Bone marrow aspirate smear · Pappenheim-stained — 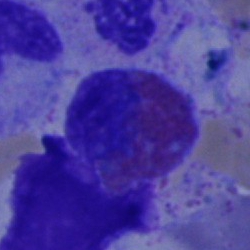

Impression — eosinophilic granulocyte.